250×250 px; bone marrow smear; field centered on one cell.
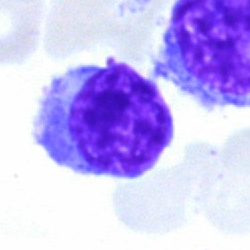

The cell shown is a lymphocyte.